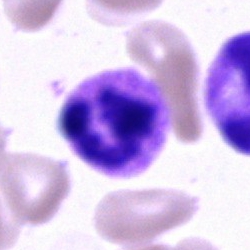
Specimen: bone marrow smear.
Morphological class: segmented neutrophil.